Bone marrow aspirate smear.
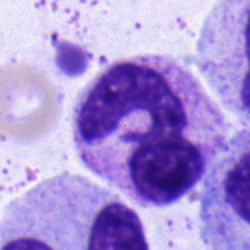
Showing a polymorphonuclear neutrophil.